Bone marrow aspirate smear: 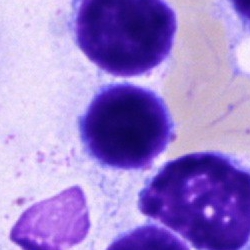 Morphology consistent with a lymphocyte.